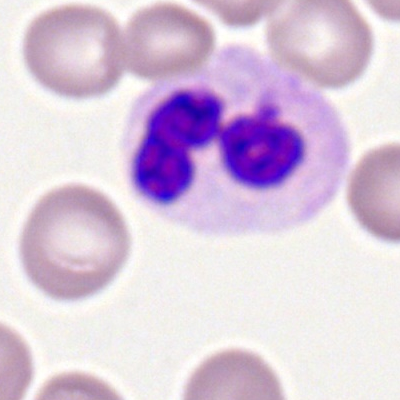
Single-cell crop from a peripheral blood smear: segmented neutrophil.